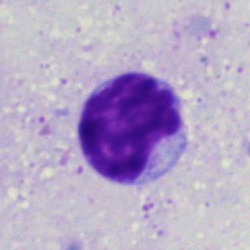 Bone marrow smear showing a lymphocyte.